Bone marrow aspirate smear — 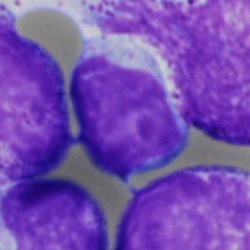{"cell_type": "lymphocyte", "lineage": "lymphoid"}